Bone marrow smear · brightfield, 40× oil-immersion objective.
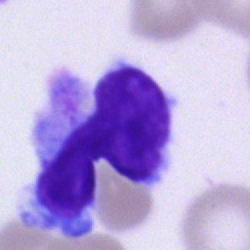Showing a lymphocyte.